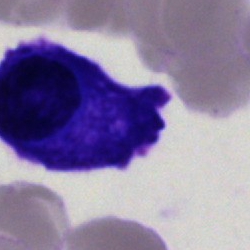 Specimen: bone marrow smear.
Morphological class: plasma cell.
Lineage: lymphoid.